Bone marrow smear; 250 by 250 pixels.
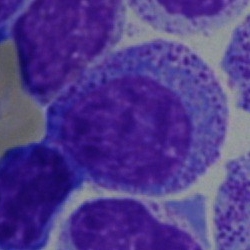 Specimen: bone marrow smear.
Classification: myelocyte.
Lineage: myeloid.